Cropped around one cell · bone marrow smear: 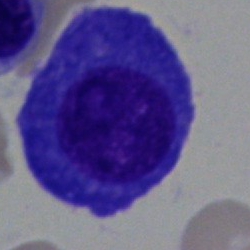
This is a plasma cell.